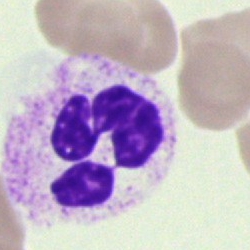

Showing a polymorphonuclear neutrophil.